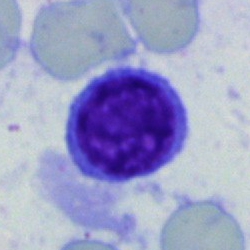

The cell shown is a lymphocyte.